Bone marrow smear.
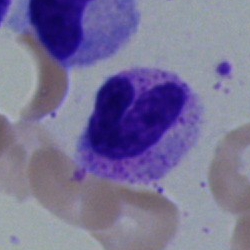 The morphological class is stab cell.